Brightfield, 100× oil-immersion objective · peripheral blood smear
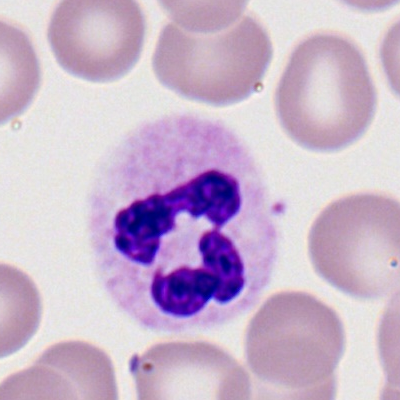
Impression — neutrophil (segmented).